250 by 250 pixels; bone marrow smear: 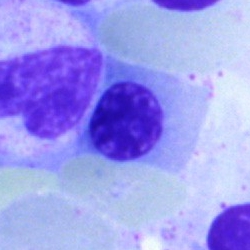Classification = nucleated red cell.